Bone marrow smear: 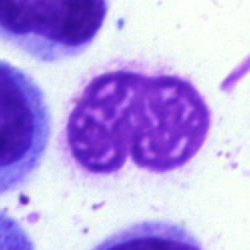Artifact.